Single-cell crop. Bone marrow smear.
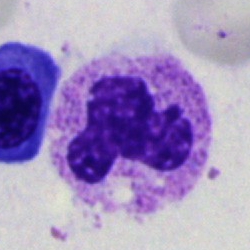
The cell shown is a segmented neutrophil.